Bone marrow smear — 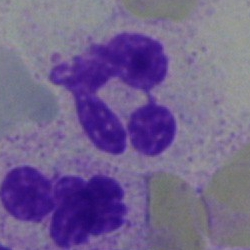 Impression → neutrophil (segmented).